Bone marrow aspirate smear:
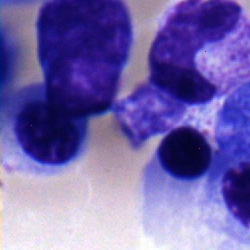
Showing an erythroblast.